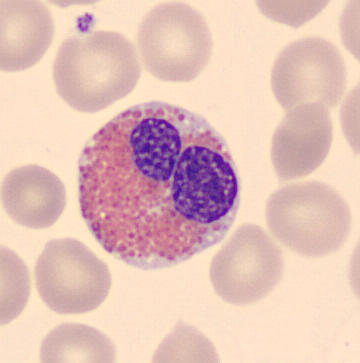

Peripheral blood smear · 360×363 · automated cell imaging (CellaVision DM96).
Q: Which cell type is shown here?
A: Eosinophilic granulocyte.